Bone marrow smear.
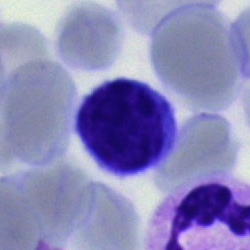
Cell: lymphocyte.